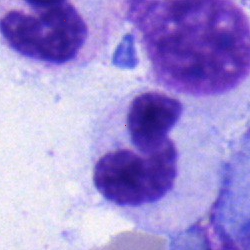

Specimen: bone marrow aspirate smear.
Morphological class: erythroblast.
Lineage: erythroid.